May-Grünwald-Giemsa stain; bone marrow smear; cell of interest centered in the field:
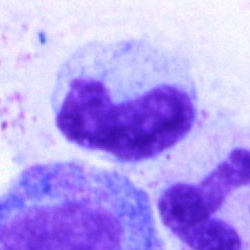
Classification: neutrophil (band).